Bone marrow aspirate smear.
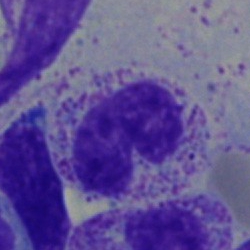
Cell — metamyelocyte.